40× oil immersion. Bone marrow aspirate smear — 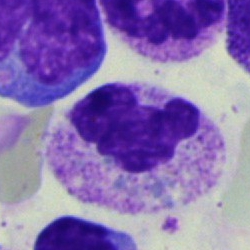

Showing a neutrophil (segmented).